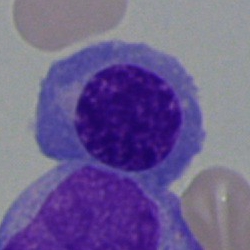Cell type: nucleated red blood cell.